Bone marrow smear.
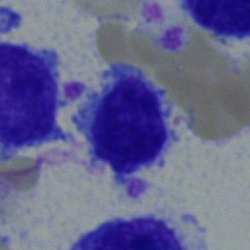 Showing a lymphocyte.